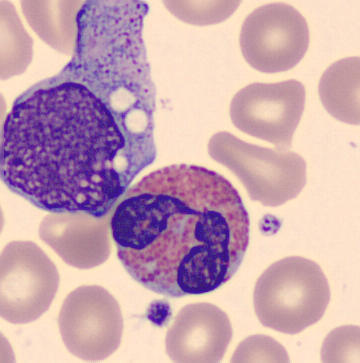 The cell shown is an eosinophilic granulocyte.

Peripheral blood smear.